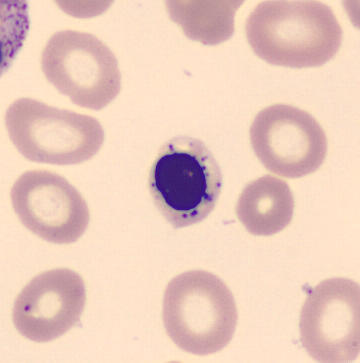 Specimen: peripheral blood film.
Cell type: nucleated red cell.
Lineage: erythroid.